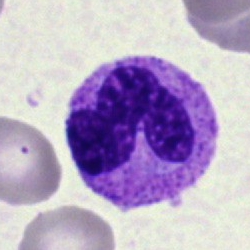Q: What cell is this?
A: This is a polymorphonuclear neutrophil.